Single-cell crop · bone marrow smear: 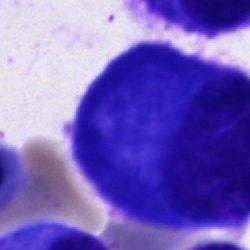
Q: Identify the cell.
A: A plasmacyte.